Bone marrow smear:
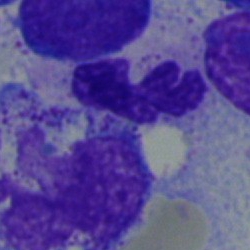
Morphology consistent with a segmented neutrophil.